Bone marrow aspirate smear: 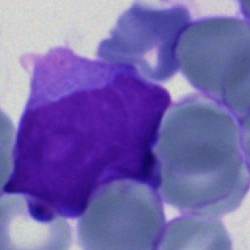

Morphological class = blast.